Field centered on one cell; bone marrow smear.
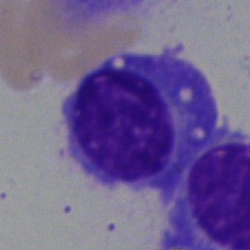

Plasmacyte.